Bone marrow aspirate smear
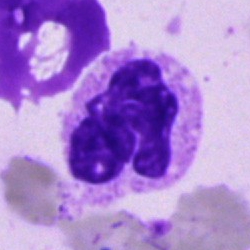
Q: Identify the cell.
A: A neutrophil (segmented).